Bone marrow smear: 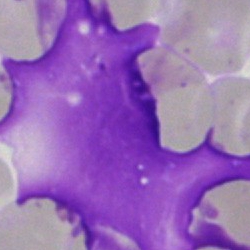Morphology consistent with an artefact.